Bone marrow aspirate smear — 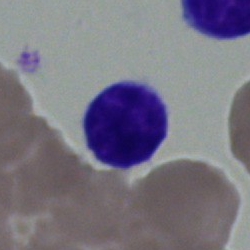

Cell type = lymphocyte.